Bone marrow smear; May-Grünwald-Giemsa/Pappenheim stain: 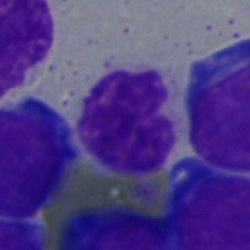Cell at the center identified as a polymorphonuclear neutrophil.